Bone marrow aspirate smear: 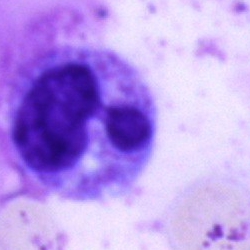
This is a segmented neutrophil.